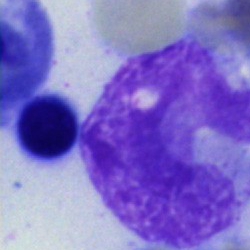 Single-cell crop from a bone marrow smear: band neutrophil.